Bone marrow aspirate smear:
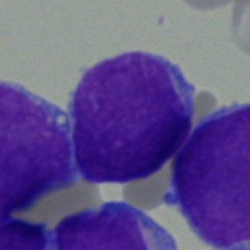Morphology → blast.